Peripheral blood film:
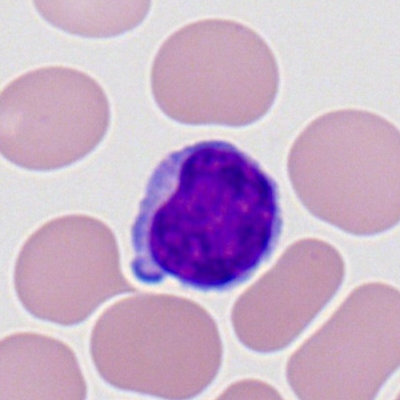
The morphological class is typical lymphocyte.